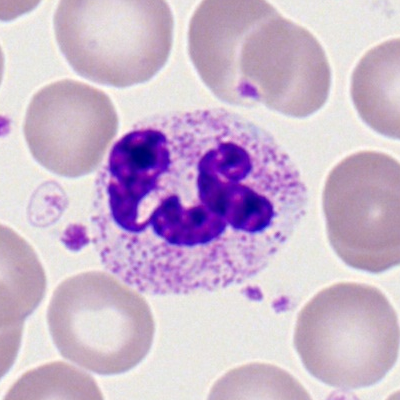Morphology → segmented neutrophil.